Bone marrow smear: 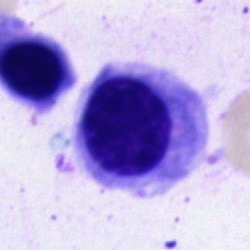A nucleated red blood cell.